250×250 px · bone marrow aspirate smear · 40× oil immersion
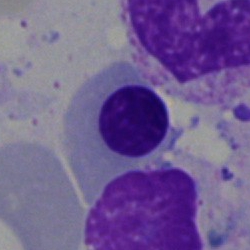Morphological class: erythroblast.